Pappenheim-stained · bone marrow smear.
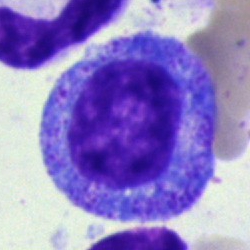

Specimen: bone marrow aspirate smear.
Morphological class: progranulocyte.
Lineage: myeloid.